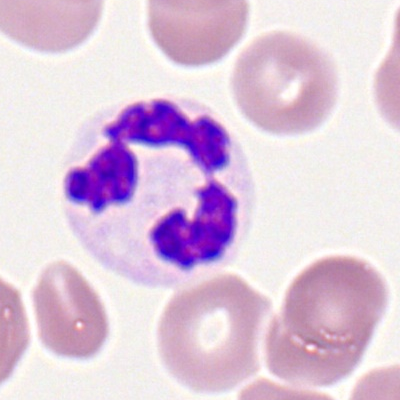

Cell type — segmented neutrophil.